Bone marrow smear
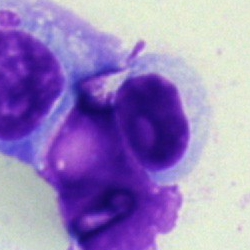

Impression — artifact.